Bone marrow aspirate smear · single-cell crop — 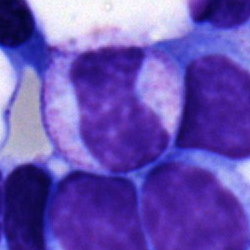 The cell shown is a metamyelocyte.